Bone marrow smear.
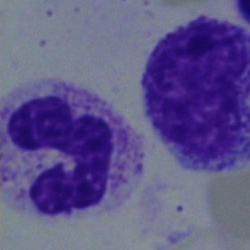Cell: segmented neutrophil.